Bone marrow aspirate smear; May-Grünwald-Giemsa stain; brightfield microscopy, 40× oil immersion: 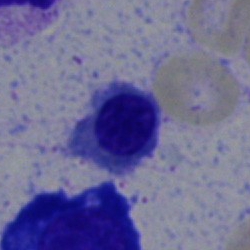Q: What type of cell is this?
A: This is an erythroblast.